Bone marrow aspirate smear. 40× oil immersion. May-Grünwald-Giemsa stain — 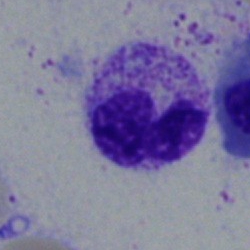

Specimen: bone marrow smear.
Classification: neutrophil (segmented).